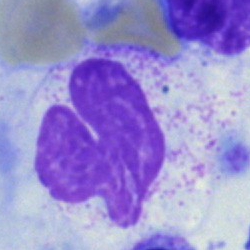

Q: What is shown here?
A: An artifact.